M8 digital microscope (Precipoint), 100× oil immersion; peripheral blood smear:
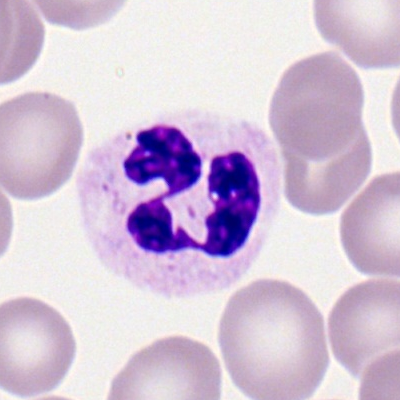 Showing a polymorphonuclear neutrophil.